Bone marrow aspirate smear — 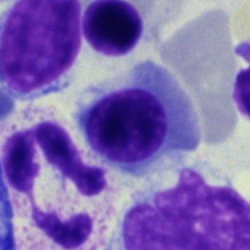
This is a nucleated red blood cell.